Bone marrow smear.
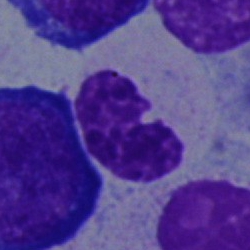
A band-form neutrophil.